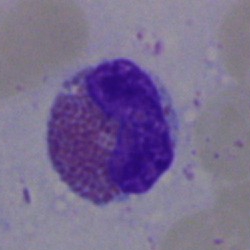
This is an eosinophil.